Cropped around one cell · bone marrow aspirate smear — 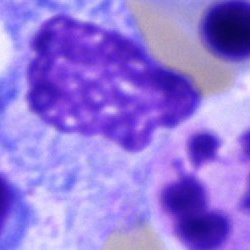An artefact.